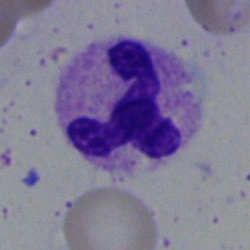Q: What cell is this?
A: It is a polymorphonuclear neutrophil.